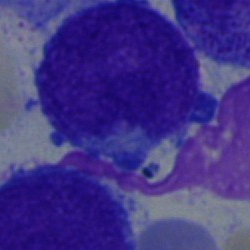Specimen: bone marrow smear.
Cell: blast.